Bone marrow smear — 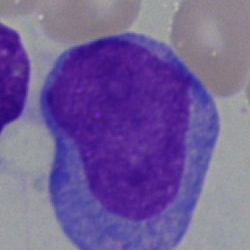
Blast cell.